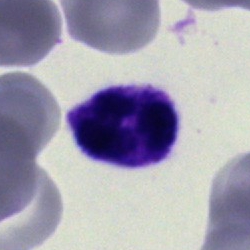Impression → lymphocyte.